Bone marrow aspirate smear — 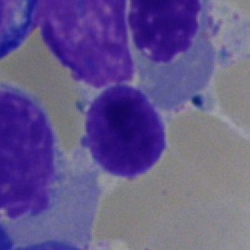 Classification = lymphocyte.